Bone marrow smear
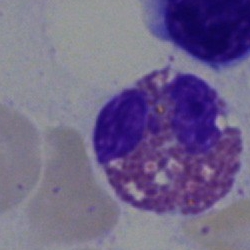Classification — eosinophilic granulocyte.